Bone marrow aspirate smear; 250×250:
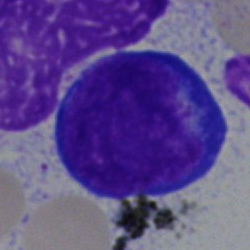The cell is pronormoblast.